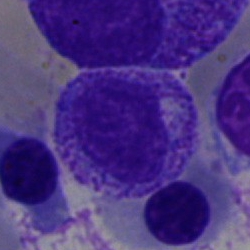 The cell type is myelocyte.